MGG-stained; bone marrow aspirate smear; 250 by 250 pixels:
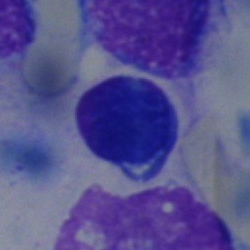
Showing a lymphocyte.